Brightfield microscopy, 40× oil immersion; bone marrow aspirate smear
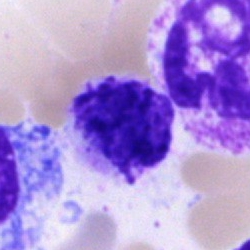 Specimen: bone marrow aspirate smear.
Cell type: artefact.